250×250 px; bone marrow smear.
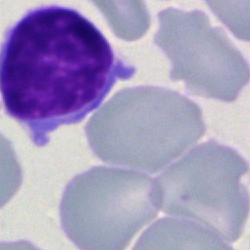{"cell_type": "lymphocyte", "lineage": "lymphoid"}